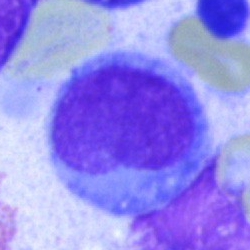Morphology consistent with a hairy cell.